Cell of interest centered in the field; bone marrow aspirate smear — 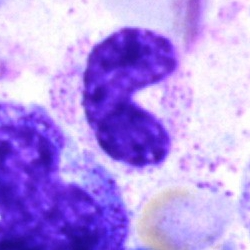
This is a stab cell.